Bone marrow smear
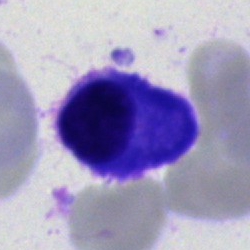Plasmacyte.